Bone marrow smear — 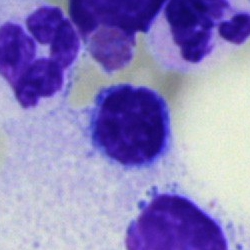Q: Identify the cell.
A: It is a lymphocyte.